Brightfield, 40× oil-immersion objective. Bone marrow aspirate smear. Cropped around one cell:
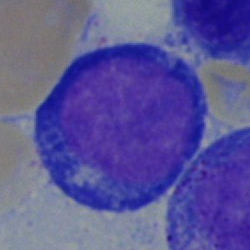Q: Identify the cell.
A: This is a pronormoblast.